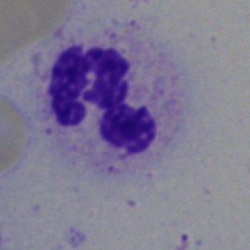 Specimen: bone marrow aspirate smear.
Cell: neutrophil (segmented).
Lineage: myeloid.